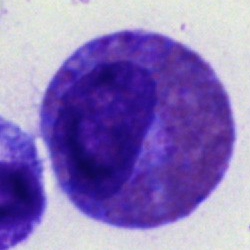 Bone marrow aspirate smear, cell at the center — eosinophil.